Bone marrow smear · MGG-stained · 40× objective, oil immersion — 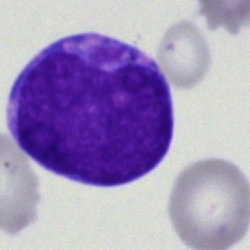 Q: Which cell type is shown here?
A: A blast.